Bone marrow smear:
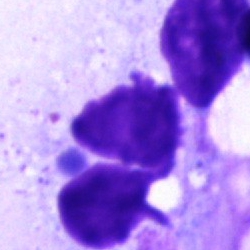 Morphological class = artifact.